Bone marrow aspirate smear:
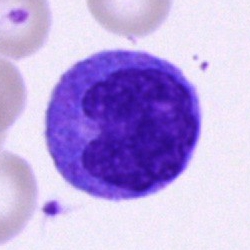
Showing a monocyte.